40× oil immersion · bone marrow smear — 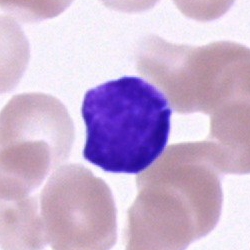
Showing a lymphocyte.